Bone marrow smear. 250×250 px:
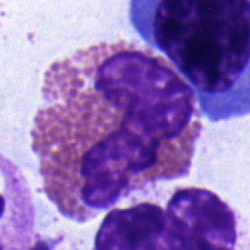{"cell_type": "eosinophilic granulocyte"}